Bone marrow aspirate smear — 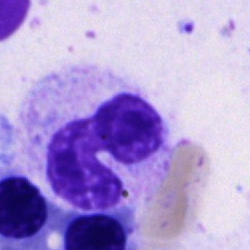Q: Identify the cell.
A: This is a stab cell.